Cell of interest centered in the field · bone marrow aspirate smear: 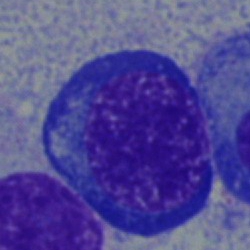Morphology consistent with an erythroblast.